40× objective, oil immersion · bone marrow aspirate smear: 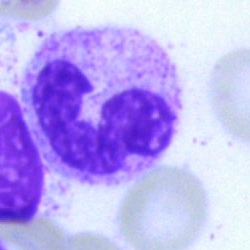 The cell shown is a segmented neutrophil.